Bone marrow aspirate smear. Brightfield microscopy, 40× oil immersion — 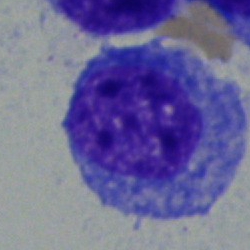This is a progranulocyte.